Bone marrow smear: 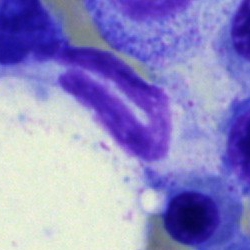 The cell type is unidentifiable cell.